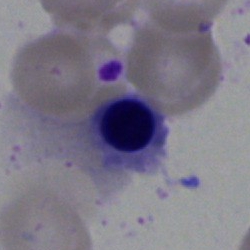 Classification: normoblast.